Pappenheim-stained; bone marrow aspirate smear; 250 by 250 pixels.
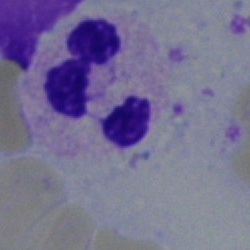 This is a neutrophil (segmented).